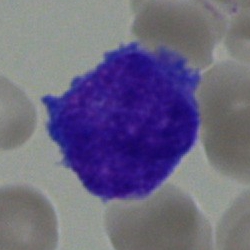 Specimen: bone marrow aspirate smear.
Cell type: blast.